Bone marrow smear — 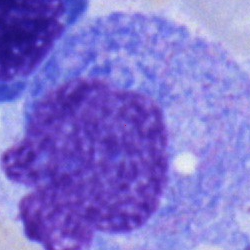

Morphological class: monocyte.